Bone marrow aspirate smear · single-cell crop · 40× objective, oil immersion.
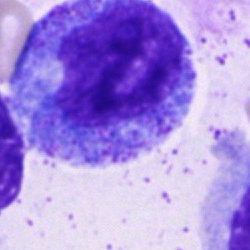

Showing a progranulocyte.